Bone marrow smear.
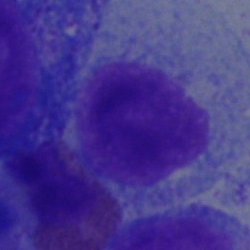{"cell_type": "myelocyte"}